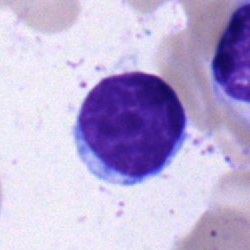

Q: Which cell type is shown here?
A: Lymphocyte.